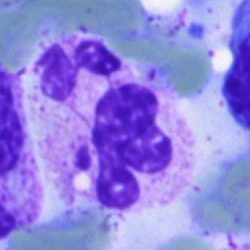
Morphological class: segmented neutrophil.